360 by 363 pixels; peripheral blood film: 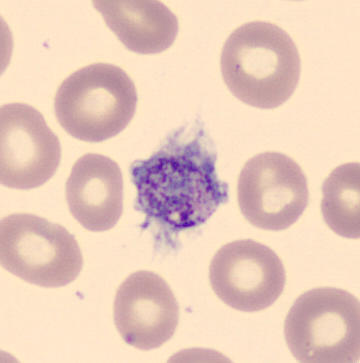
Identified as a platelet.